Brightfield, 40× oil-immersion objective. 250×250 px. Bone marrow aspirate smear: 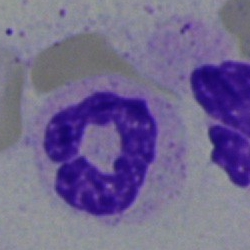

Morphological class: segmented neutrophil.